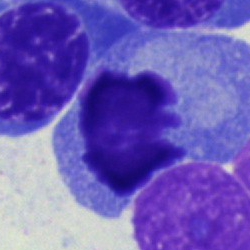

An unidentifiable cell on a bone marrow smear.